Bone marrow smear:
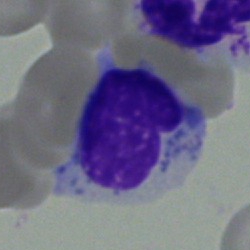 A lymphocyte.